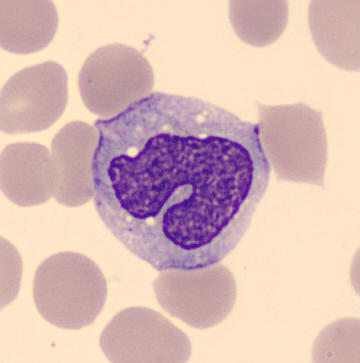
{"cell_type": "monocyte", "lineage": "myeloid"}
Preparation: Peripheral blood smear. Field centered on one cell.